May-Grünwald-Giemsa/Pappenheim stain; bone marrow smear: 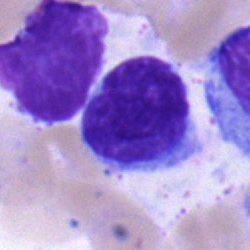
Q: Which cell type is shown here?
A: Hairy cell.